Bone marrow aspirate smear · May-Grünwald-Giemsa stain · single-cell crop:
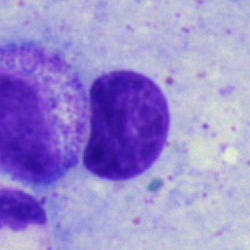
Showing an artefact.